Bone marrow aspirate smear — 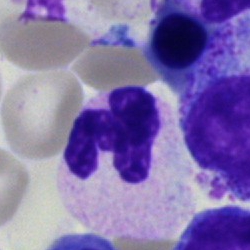
Impression → polymorphonuclear neutrophil.